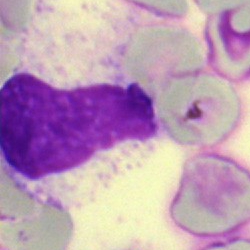Classification: artifact.